Peripheral blood smear. Image size 400×400:
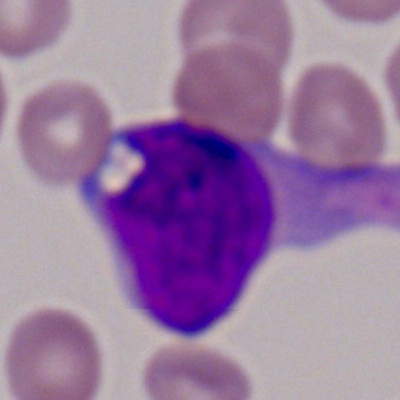
Specimen: peripheral blood film.
Morphological class: myeloblast.
Lineage: myeloid.